Bone marrow aspirate smear:
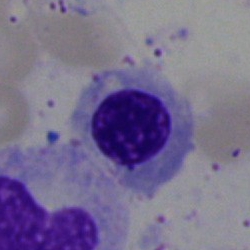 A nucleated red cell.